Bone marrow smear.
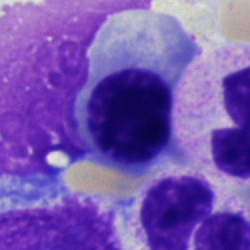Specimen: bone marrow aspirate smear.
Morphological class: erythroblast.
Lineage: erythroid.